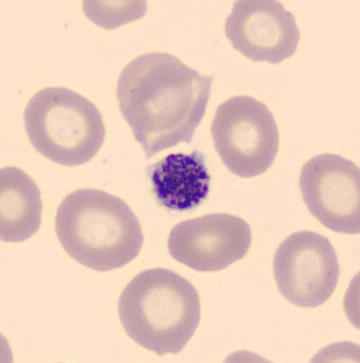 May-Grünwald-Giemsa-stained; peripheral blood film.

Q: What is shown here?
A: This is a thrombocyte.